Bone marrow smear:
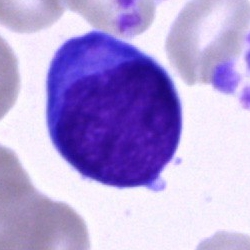

Impression → blast.